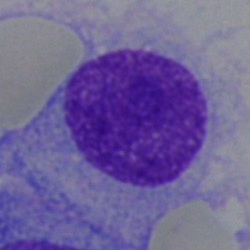{"cell_type": "plasmacyte", "lineage": "lymphoid"}